Peripheral blood smear:
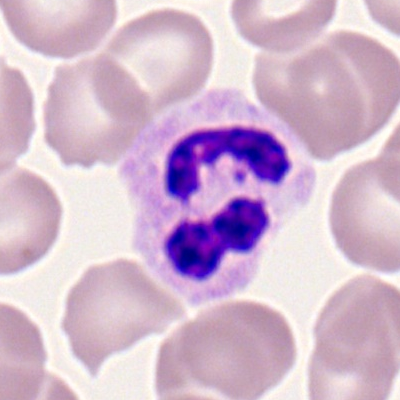
Morphology consistent with a segmented neutrophil.